Bone marrow aspirate smear.
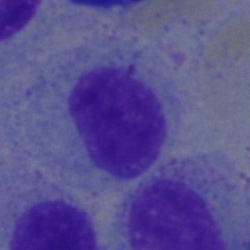This is a myelocyte.